Bone marrow smear · image size 250×250 · 40× oil immersion:
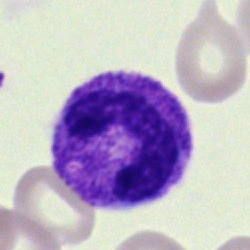 A stab cell.